Cropped around one cell; 40× objective, oil immersion; bone marrow aspirate smear.
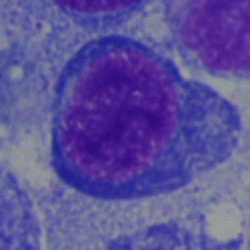
Q: Identify the cell.
A: Pronormoblast.